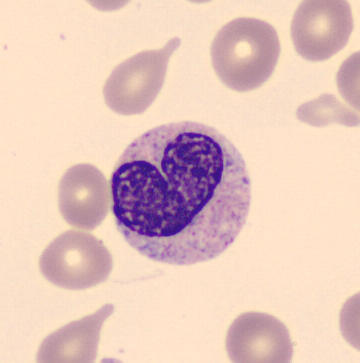
Showing a metamyelocyte. Acquisition: Imaged on a CellaVision DM96 analyser. Single-cell crop. Peripheral blood smear.